Bone marrow aspirate smear · Pappenheim-stained · field centered on one cell — 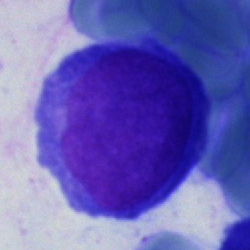Q: What cell is this?
A: Blast cell.